Image size 250×250; bone marrow aspirate smear; 40× oil immersion
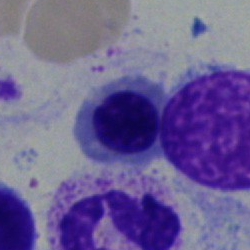

The cell is erythroblast.